Bone marrow smear.
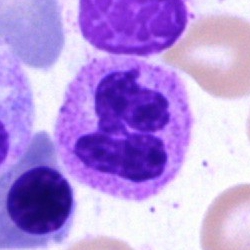
Morphology → segmented neutrophil.